Bone marrow aspirate smear · 250×250 · May-Grünwald-Giemsa/Pappenheim stain:
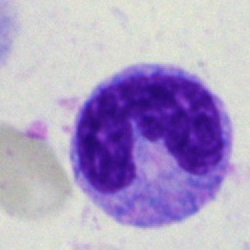Impression — monocyte.